40× oil immersion; bone marrow aspirate smear
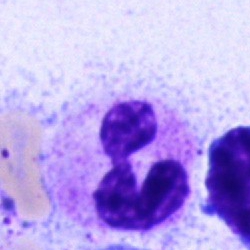The morphological class is segmented neutrophil.